Bone marrow smear.
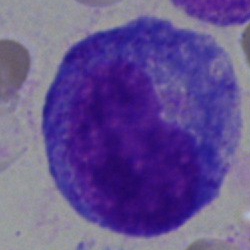
{"cell_type": "progranulocyte"}